Bone marrow smear; 250×250 px.
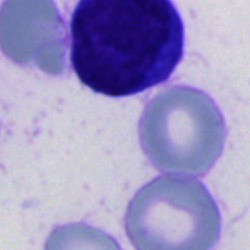Classification = unidentifiable cell.